Bone marrow smear · May-Grünwald-Giemsa stain — 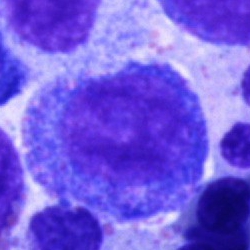 Specimen: bone marrow aspirate smear.
Cell type: promyelocyte.